Bone marrow smear
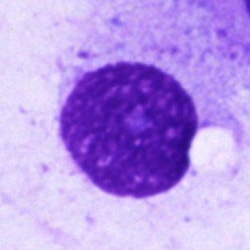Morphological class = artefact.